40× oil immersion. Bone marrow smear
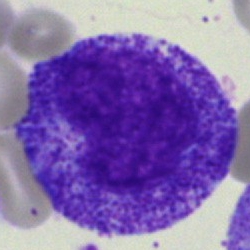
Impression → promyelocyte.